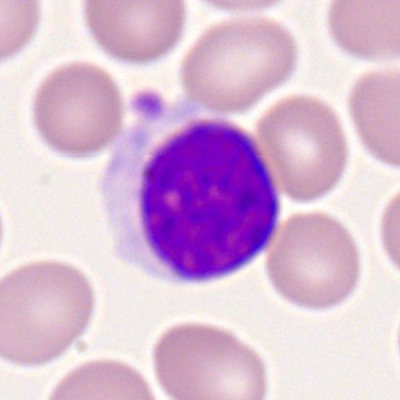 Cell type = typical lymphocyte.